40× oil immersion · bone marrow aspirate smear
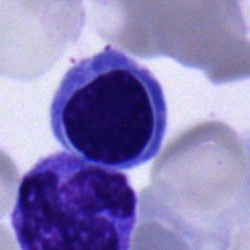 Showing a lymphocyte.